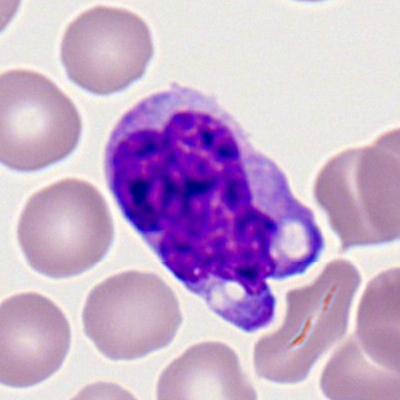 Cell at the center identified as a monocyte.